Bone marrow smear
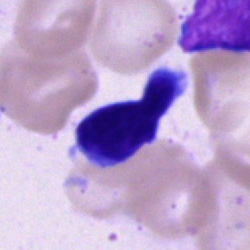Q: Which cell type is shown here?
A: This is a lymphocyte.